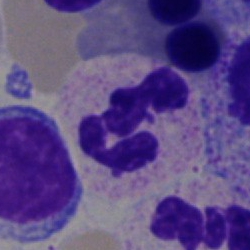
Cell type — polymorphonuclear neutrophil.